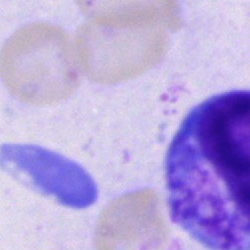Q: What is the morphological classification of this cell?
A: An unidentifiable cell.